Bone marrow smear: 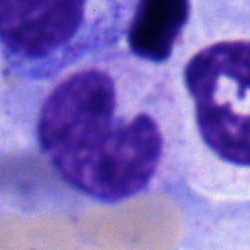

Cell: metamyelocyte.